Bone marrow smear. Brightfield, 40× oil-immersion objective:
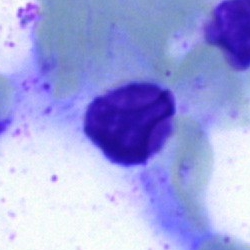

Cell at the center identified as an artifact.